Peripheral blood film. 100× objective, oil immersion
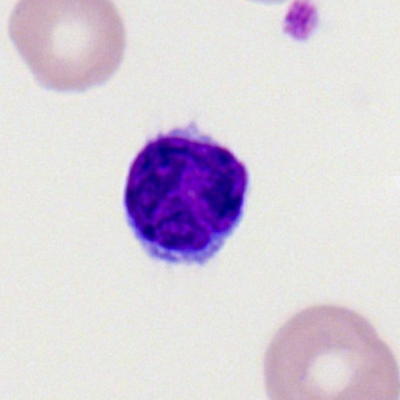
Showing a lymphocyte.